Brightfield microscopy, 40× oil immersion. Bone marrow aspirate smear: 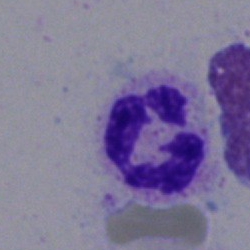

Q: Which cell type is shown here?
A: Neutrophil (segmented).